Bone marrow smear; 250×250: 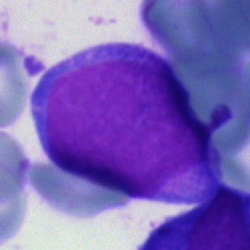Classification: blast cell.